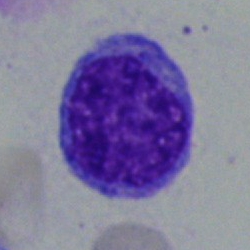 Morphology → blast.